Bone marrow aspirate smear · 40× oil immersion.
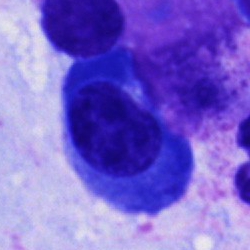
Classification = plasma cell.